Brightfield microscopy, 40× oil immersion; bone marrow aspirate smear.
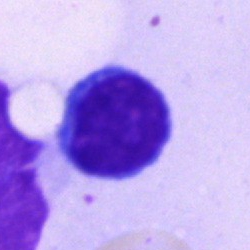Showing a lymphocyte.